Bone marrow smear: 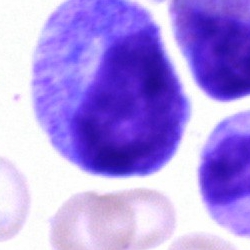

Specimen: bone marrow aspirate smear.
Classification: progranulocyte.